Bone marrow aspirate smear. 250×250
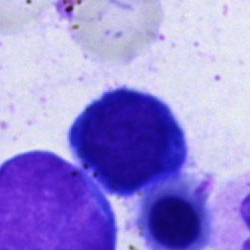
Q: Which cell type is shown here?
A: Lymphocyte.